Bone marrow smear.
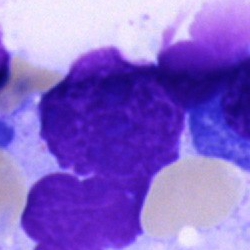Specimen: bone marrow aspirate smear.
Cell type: artefact.